Peripheral blood smear — 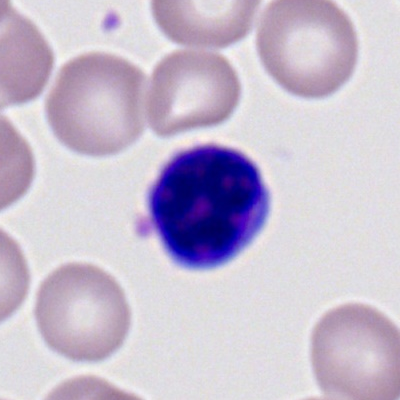 Cell — lymphocyte.